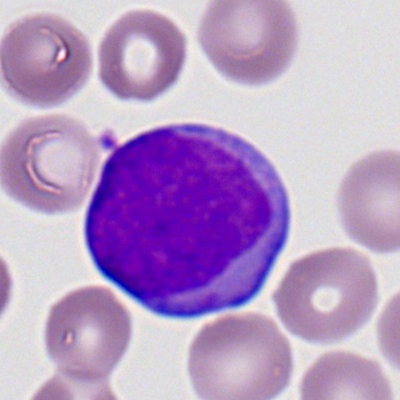
Cell = myeloid blast.